250×250 px; bone marrow smear.
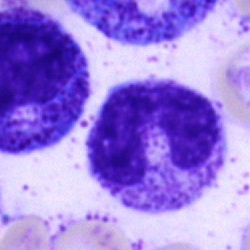
Cell at the center identified as a band-form neutrophil.